May-Grünwald-Giemsa stain. Bone marrow aspirate smear — 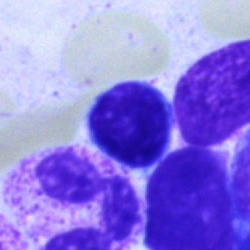
The classification is lymphocyte.